Bone marrow smear: 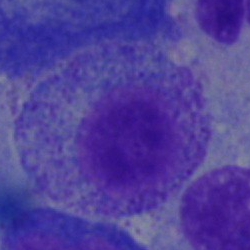
Specimen: bone marrow aspirate smear.
Cell type: myelocyte.
Lineage: myeloid.